Field centered on one cell. Bone marrow smear.
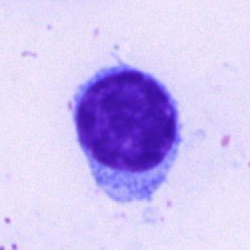{"cell_type": "lymphocyte"}